Bone marrow aspirate smear.
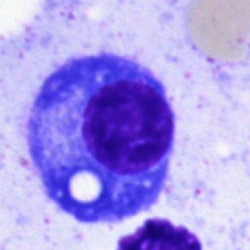Classification — plasma cell.